Bone marrow aspirate smear.
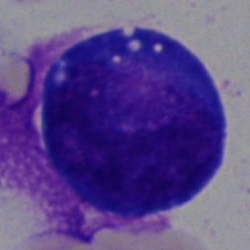The cell type is blast cell.